May-Grünwald-Giemsa stain. Single-cell crop. Bone marrow smear.
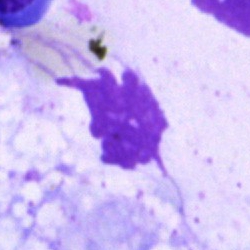
Q: What is shown here?
A: An artifact.